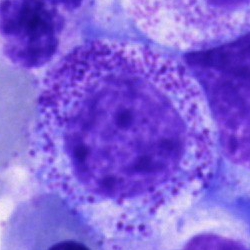

Q: What cell is this?
A: This is a progranulocyte.